Brightfield microscopy, 40× oil immersion; 250×250; bone marrow aspirate smear: 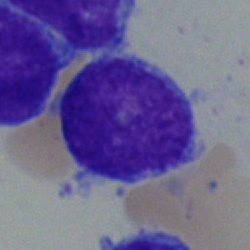
Q: Identify the cell.
A: A blast.